Bone marrow aspirate smear; cell of interest centered in the field; May-Grünwald-Giemsa stain:
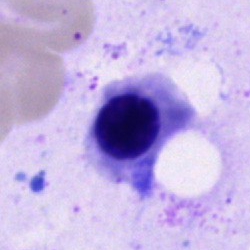Q: What cell is this?
A: A nucleated red blood cell.